Bone marrow aspirate smear:
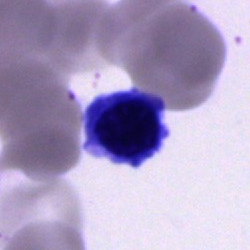 Showing a nucleated red blood cell.